Bone marrow aspirate smear. May-Grünwald-Giemsa stain. 250 by 250 pixels:
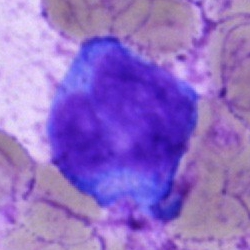 Classification = blast cell.